Bone marrow aspirate smear:
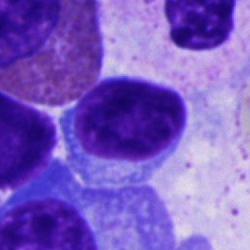
The cell shown is a lymphocyte.